Bone marrow smear · cell of interest centered in the field
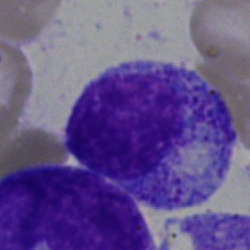 Impression → myelocyte.